Cropped around one cell. Bone marrow aspirate smear. Brightfield, 40× oil-immersion objective:
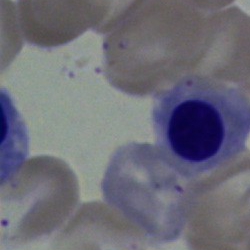
Nucleated red cell.